Brightfield, 40× oil-immersion objective · May-Grünwald-Giemsa/Pappenheim stain · bone marrow aspirate smear.
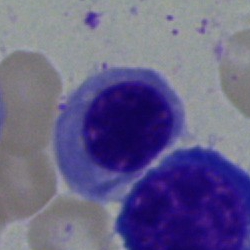 The cell is erythroblast.